Bone marrow smear · May-Grünwald-Giemsa/Pappenheim stain: 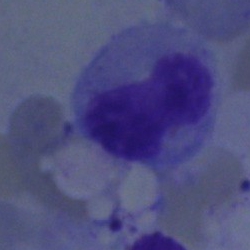 Specimen: bone marrow aspirate smear.
Classification: band-form neutrophil.